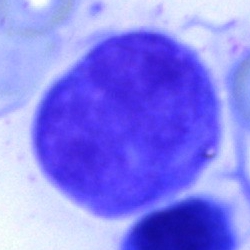

Single-cell crop from a bone marrow smear: progranulocyte.